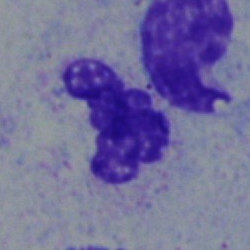

Classification = polymorphonuclear neutrophil.